Bone marrow smear — 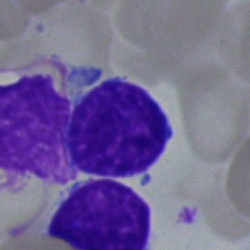

Q: What cell is this?
A: This is a lymphocyte.